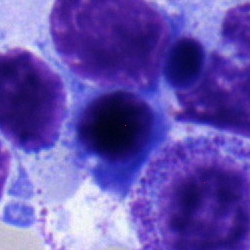{"cell_type": "nucleated red blood cell", "lineage": "erythroid"}